Bone marrow aspirate smear — 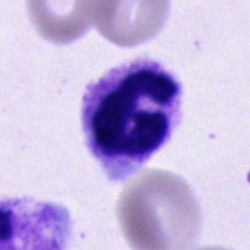A segmented neutrophil.